Bone marrow smear — 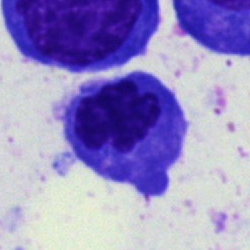Impression — plasma cell.